Bone marrow aspirate smear
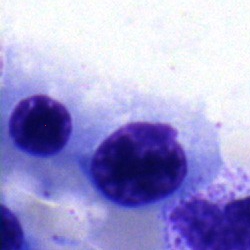{"cell_type": "nucleated red blood cell"}